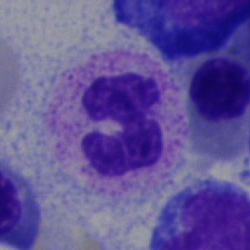 Morphology → segmented neutrophil.